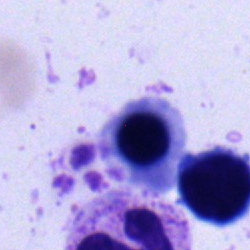Q: What type of cell is this?
A: Normoblast.